Bone marrow smear — 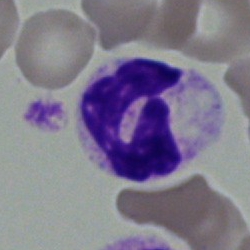Classification = polymorphonuclear neutrophil.